M8 digital microscope (Precipoint), 100× oil immersion. Image size 400×400. Peripheral blood film
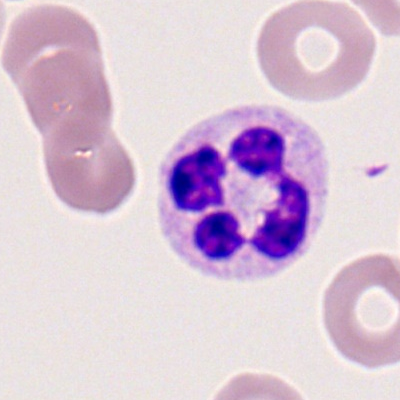 Q: Which cell type is shown here?
A: A neutrophil (segmented).